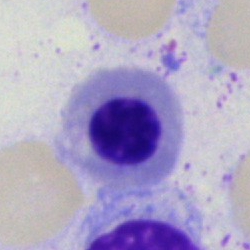

Morphology — nucleated red cell.